Bone marrow smear:
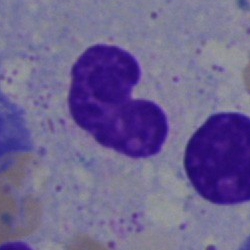

Impression → stab cell.